Bone marrow smear.
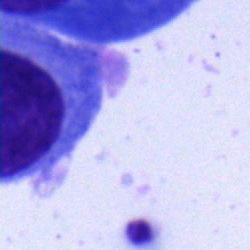

Impression → plasma cell.